250 by 250 pixels; bone marrow smear — 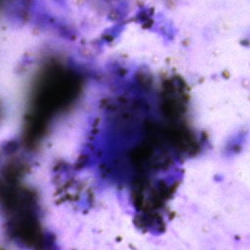
Classification — artifact.